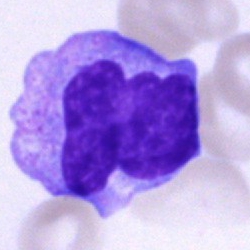 Cell = monocyte.